Bone marrow smear.
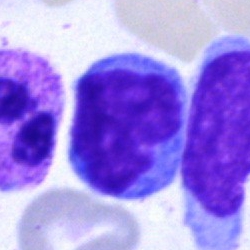Specimen: bone marrow smear.
Cell type: monocyte.
Lineage: myeloid.